Bone marrow aspirate smear — 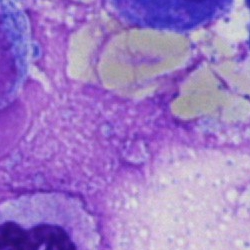Impression — artefact.